Bone marrow smear; field centered on one cell:
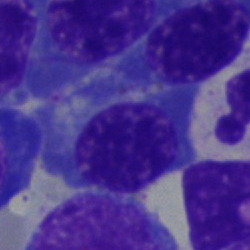
Cell at the center identified as an erythroblast.